Bone marrow smear; MGG-stained.
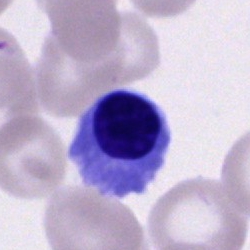

Cell: nucleated red cell.